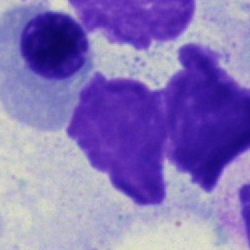 Q: What is shown here?
A: It is an artifact.